40× objective, oil immersion; bone marrow aspirate smear; 250×250
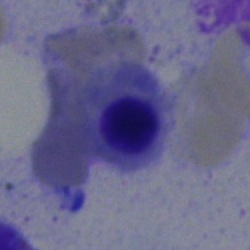 Impression → nucleated red blood cell.